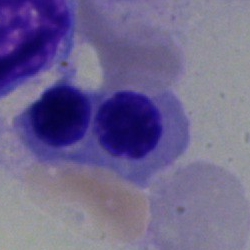 Cell — nucleated red blood cell.